Bone marrow aspirate smear:
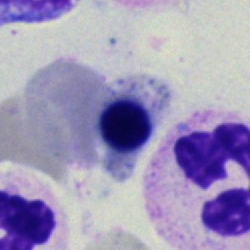 Morphological class = normoblast.